Bone marrow smear
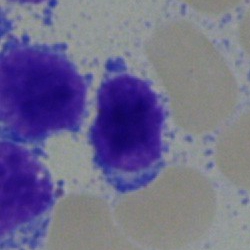

Lymphocyte.